Bone marrow smear: 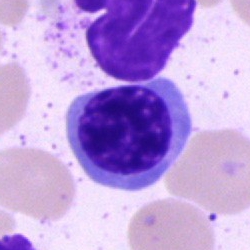
Specimen: bone marrow aspirate smear.
Cell: normoblast.